Bone marrow aspirate smear.
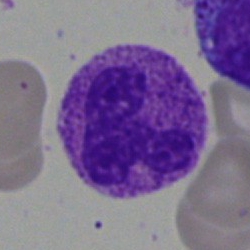Morphology → segmented neutrophil.